Single-cell crop. 40× objective, oil immersion. Bone marrow aspirate smear
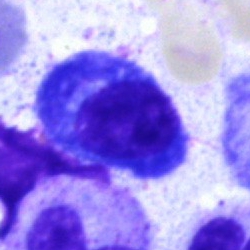 The cell type is plasma cell.